Bone marrow smear: 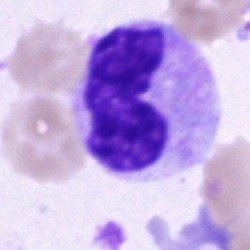
Morphology — polymorphonuclear neutrophil.